Bone marrow smear.
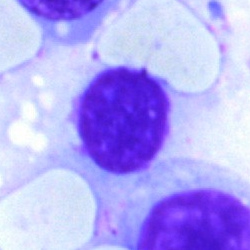 Morphological class: artifact.